Bone marrow aspirate smear: 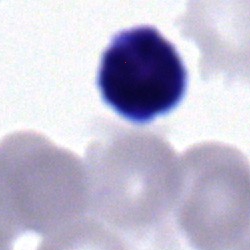
Impression → lymphocyte.